Bone marrow smear: 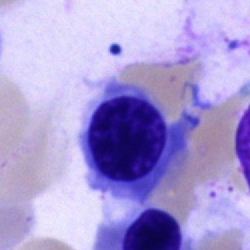Cell type: normoblast.